Bone marrow smear.
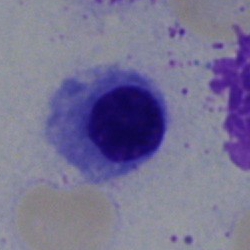
Classification = nucleated red cell.